Brightfield microscopy, 40× oil immersion. 250×250. Bone marrow aspirate smear.
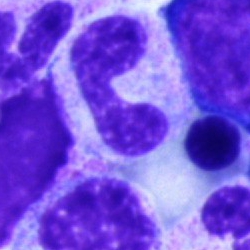Q: What type of cell is this?
A: This is a band-form neutrophil.